Bone marrow aspirate smear · May-Grünwald-Giemsa stain · brightfield microscopy, 40× oil immersion
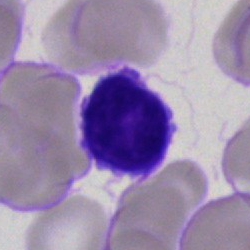
A lymphocyte.